Bone marrow aspirate smear. Cell of interest centered in the field — 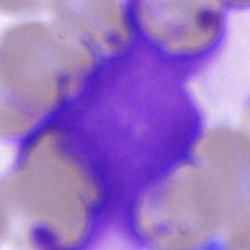

Impression — artifact.